Pappenheim-stained; bone marrow smear: 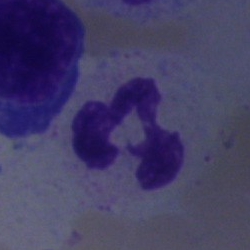

The morphological class is segmented neutrophil.